Bone marrow smear; 250×250 px:
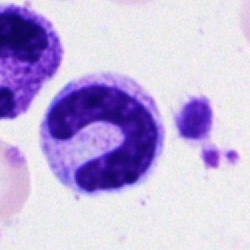 Specimen: bone marrow aspirate smear.
Cell: band neutrophil.